Brightfield microscopy, 40× oil immersion · bone marrow smear · 250 by 250 pixels:
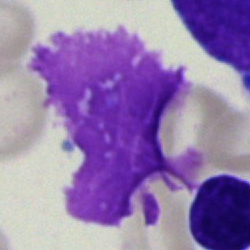
The cell shown is an artifact.